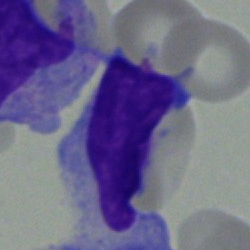
Morphology — lymphocyte.